Bone marrow smear · single-cell crop
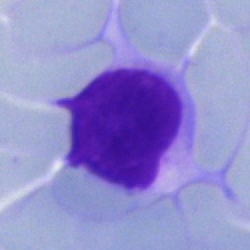 The cell is artifact.